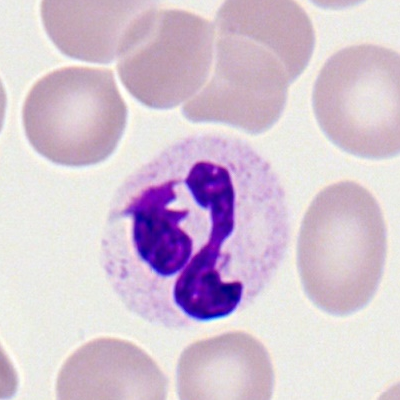Morphology consistent with a polymorphonuclear neutrophil.